Bone marrow aspirate smear · cell of interest centered in the field · image size 250×250: 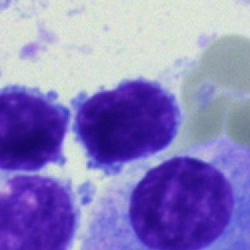

{"cell_type": "lymphocyte", "lineage": "lymphoid"}